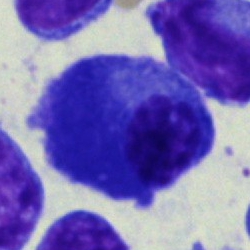The cell is plasma cell.